May-Grünwald-Giemsa/Pappenheim stain · cell of interest centered in the field · bone marrow aspirate smear — 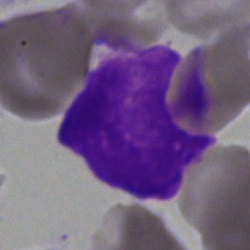
Morphology — artifact.